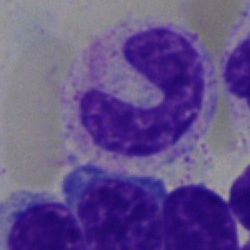
Single-cell crop from a bone marrow smear: band-form neutrophil.